Bone marrow smear:
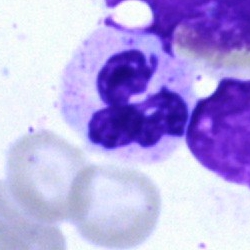

Classification: neutrophil (segmented).